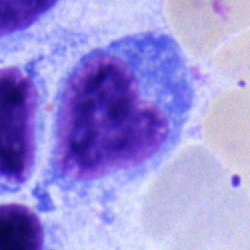 The cell type is lymphocyte.